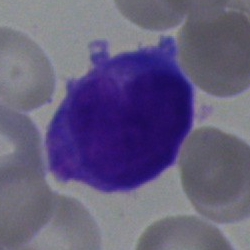
Q: Which cell type is shown here?
A: It is a blast cell.